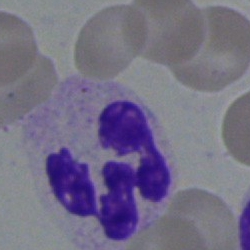

Q: What type of cell is this?
A: It is a segmented neutrophil.